Bone marrow smear — 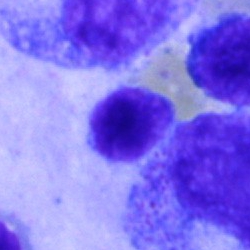

Lymphocyte.